Bone marrow aspirate smear: 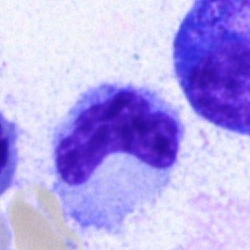
The cell is band-form neutrophil.